Bone marrow smear; image size 250×250; single-cell crop
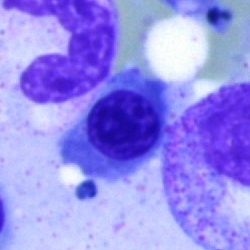

The cell type is erythroblast.